Bone marrow smear · 40× objective, oil immersion · 250×250.
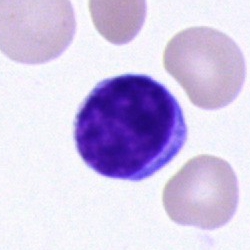
Q: What is shown here?
A: It is a lymphocyte.